Bone marrow smear
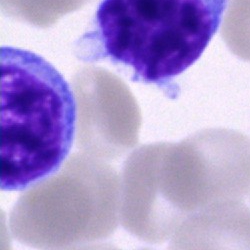
Showing a lymphocyte.